Image size 250×250; bone marrow aspirate smear; single-cell crop: 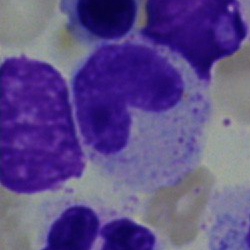
Specimen: bone marrow aspirate smear.
Cell: band neutrophil.
Lineage: myeloid.